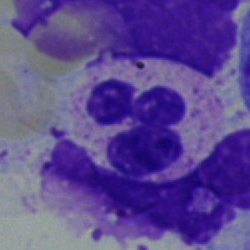Q: What type of cell is this?
A: It is a polymorphonuclear neutrophil.